Bone marrow smear. 250×250. May-Grünwald-Giemsa/Pappenheim stain.
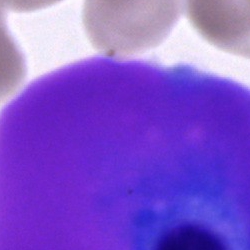
{"cell_type": "plasma cell"}